Bone marrow aspirate smear — 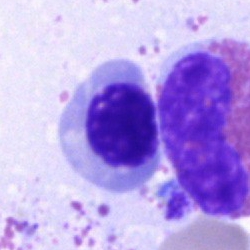
Classification = normoblast.